Bone marrow smear · Pappenheim-stained · cropped around one cell: 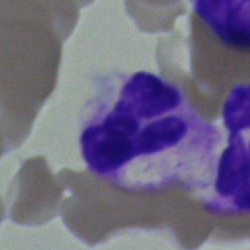

Impression → neutrophil (segmented).